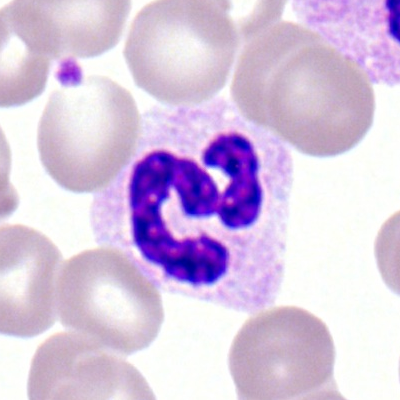

Cell type — neutrophil (segmented).